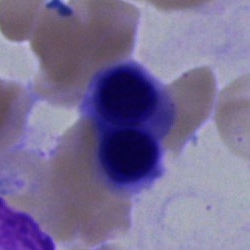{"cell_type": "normoblast", "lineage": "erythroid"}